MGG-stained · bone marrow smear.
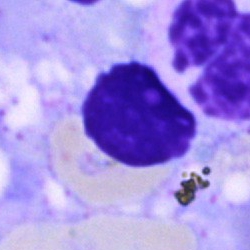
Cell: artefact.